Cell of interest centered in the field; May-Grünwald-Giemsa stain; bone marrow smear — 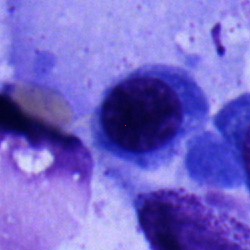
Morphological class = progranulocyte.